Bone marrow aspirate smear:
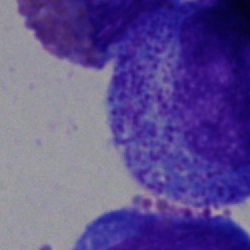This is a progranulocyte.